Bone marrow aspirate smear. 250×250.
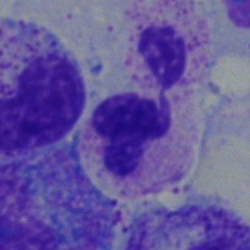
Specimen: bone marrow aspirate smear.
Cell: neutrophil (segmented).
Lineage: myeloid.